Imaged on a CellaVision DM96 analyser. Peripheral blood smear:
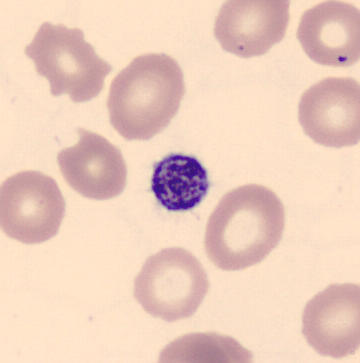 Specimen: peripheral blood film.
Morphological class: platelet.